May-Grünwald-Giemsa stain · bone marrow smear.
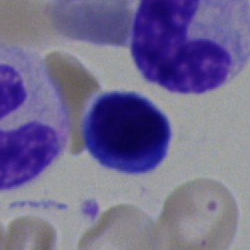
Lymphocyte.